Bone marrow aspirate smear: 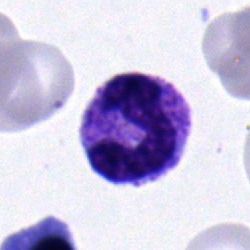 This is a band-form neutrophil.